Field centered on one cell. Bone marrow smear.
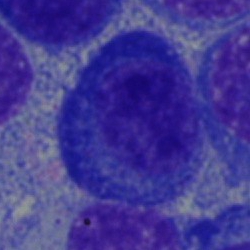 Q: What is the morphological classification of this cell?
A: It is a plasmacyte.